Bone marrow smear:
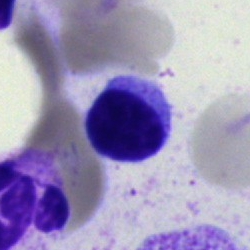
Morphology consistent with a lymphocyte.